Bone marrow smear: 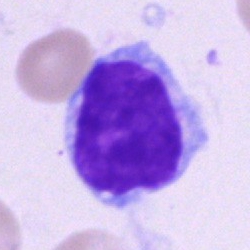Lymphocyte.